40× objective, oil immersion. Bone marrow aspirate smear — 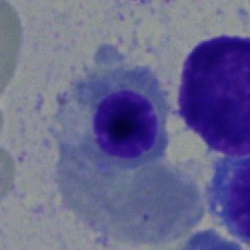

Cell = nucleated red cell.